Bone marrow aspirate smear.
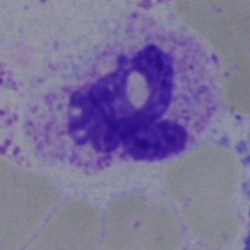Q: What is the morphological classification of this cell?
A: A segmented neutrophil.